Bone marrow smear; cell of interest centered in the field: 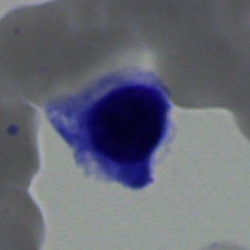This is a normoblast.